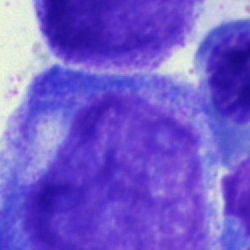Q: What is the morphological classification of this cell?
A: Progranulocyte.